Cropped around one cell; bone marrow aspirate smear: 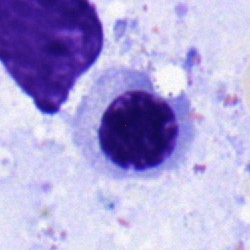
Morphology — nucleated red cell.